Bone marrow aspirate smear; 250×250: 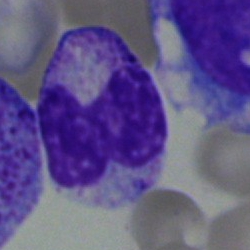

Morphology → neutrophil (band).